Peripheral blood smear · Romanowsky-type stain · 100× oil immersion:
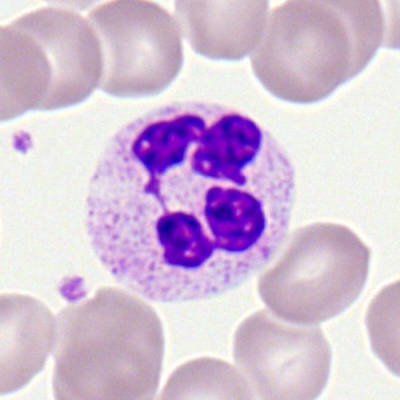
Cell at the center identified as a polymorphonuclear neutrophil.